Peripheral blood film.
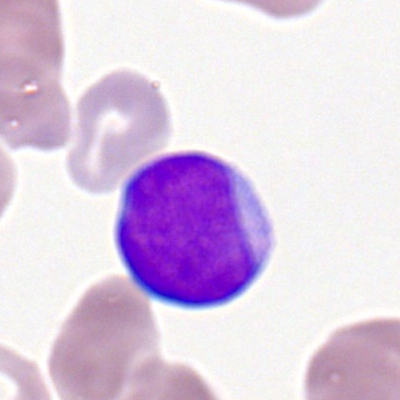Cell at the center identified as a myeloid blast.